Bone marrow smear
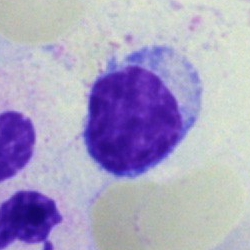A lymphocyte.